Brightfield, 40× oil-immersion objective. Bone marrow aspirate smear:
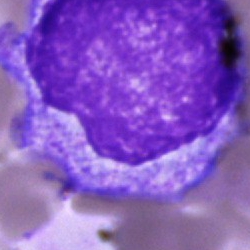
An unidentifiable cell.